Bone marrow aspirate smear. Image size 250×250
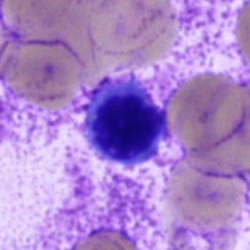
Specimen: bone marrow smear.
Cell type: nucleated red cell.
Lineage: erythroid.